May-Grünwald-Giemsa stain. Bone marrow smear:
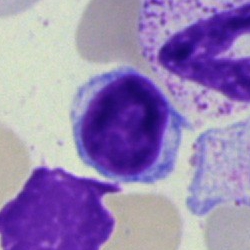 Showing a lymphocyte.